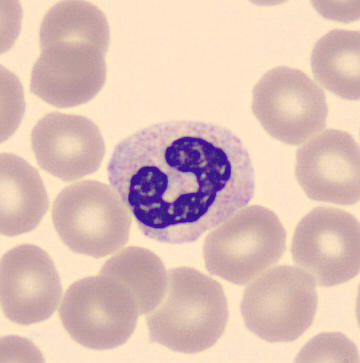 Showing a neutrophil (band).
Image: Peripheral blood film · cell of interest centered in the field · imaged on a CellaVision DM96 analyser.